Field centered on one cell · 250 by 250 pixels · bone marrow aspirate smear: 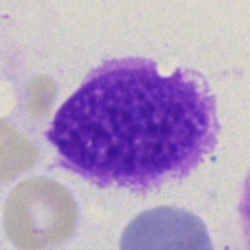Morphological class: artefact.